Cell of interest centered in the field. Peripheral blood film — 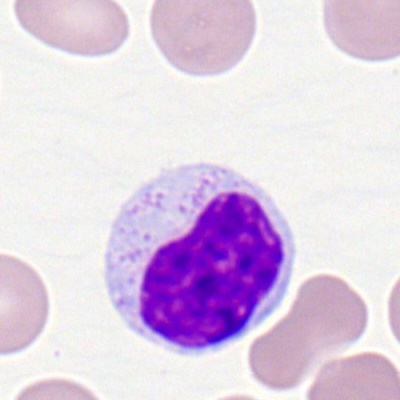The cell shown is a lymphocyte.